Bone marrow smear; brightfield microscopy, 40× oil immersion.
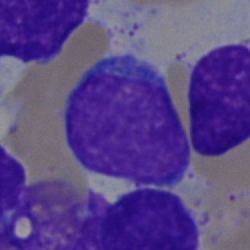
Q: What cell is this?
A: A lymphocyte.